May-Grünwald-Giemsa stain. Field centered on one cell. Bone marrow aspirate smear — 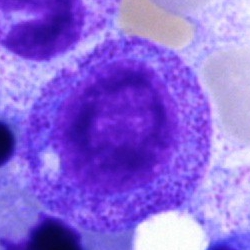 Morphology → myelocyte.